Bone marrow aspirate smear
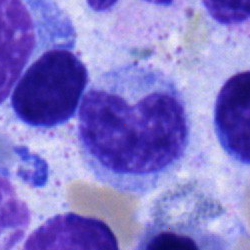

Morphological class: metamyelocyte.